Bone marrow smear · brightfield microscopy, 40× oil immersion
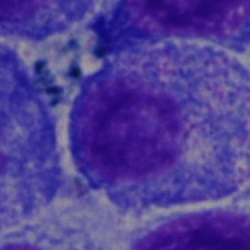
{"cell_type": "promyelocyte"}